Peripheral blood smear; 400×400: 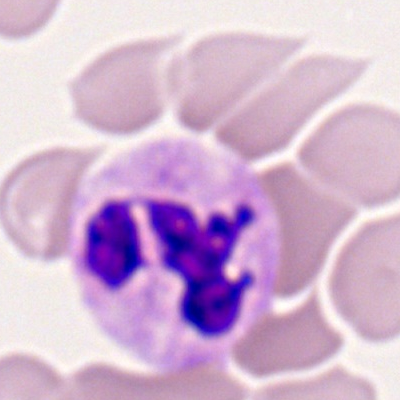Cell type = neutrophil (segmented).